Bone marrow smear:
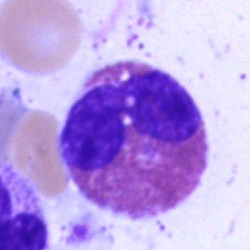 An eosinophil.